Peripheral blood smear
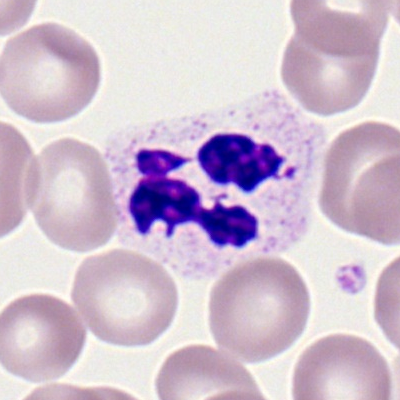Morphology consistent with a segmented neutrophil.